Bone marrow aspirate smear.
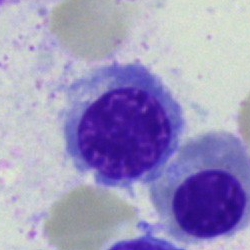

This is an erythroblast.